40× objective, oil immersion · bone marrow smear · image size 250×250
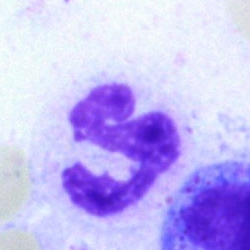

Specimen: bone marrow smear.
Classification: neutrophil (segmented).
Lineage: myeloid.